Bone marrow aspirate smear: 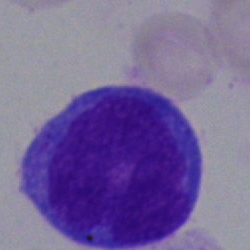Showing a blast cell.